Single-cell crop; bone marrow aspirate smear: 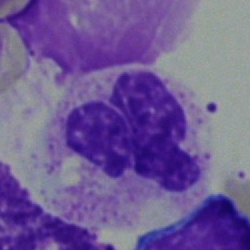

Eosinophilic granulocyte.